Bone marrow smear.
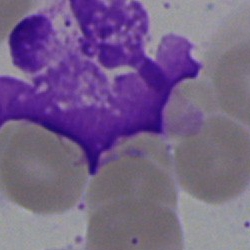
The cell shown is an artifact.